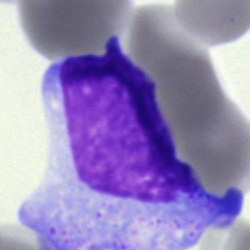The cell is blast cell.